Bone marrow smear — 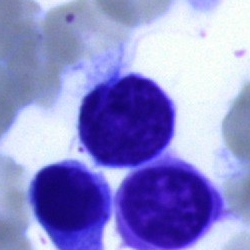 The cell shown is a lymphocyte.